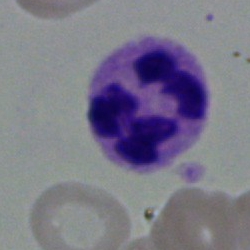Classification — polymorphonuclear neutrophil.